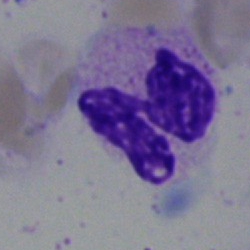Cell type: segmented neutrophil.